Single-cell crop. Peripheral blood smear
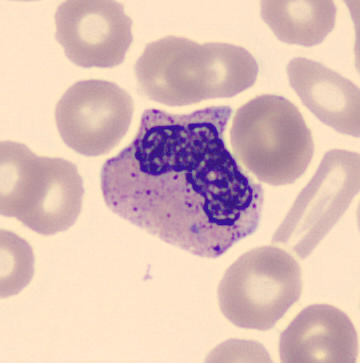

This is a band neutrophil.